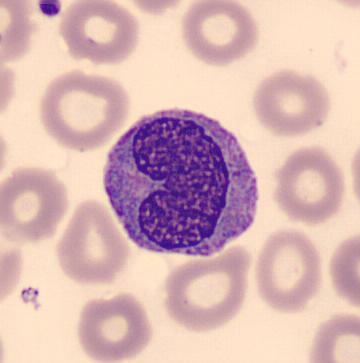 Morphology — monocyte. Acquisition: Peripheral blood film.